Bone marrow aspirate smear:
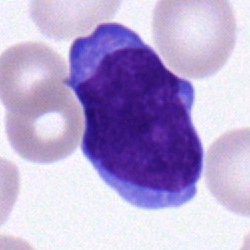Specimen: bone marrow smear.
Cell: blast cell.